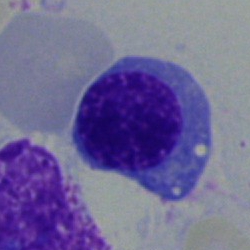 This is a nucleated red cell.